Bone marrow smear — 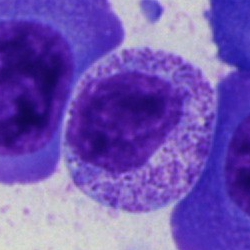 Morphology — myelocyte.